Peripheral blood film: 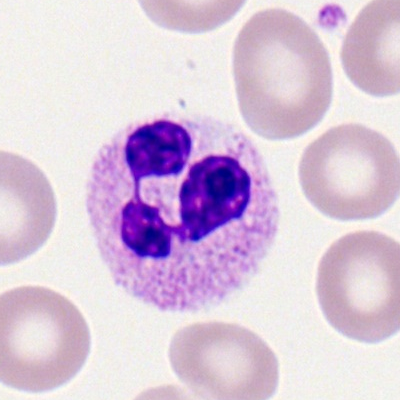
Q: Which cell type is shown here?
A: It is a polymorphonuclear neutrophil.